MGG-stained · bone marrow smear.
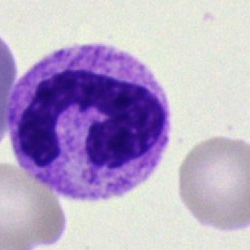Q: What type of cell is this?
A: It is a segmented neutrophil.